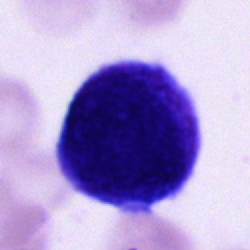 Unidentifiable cell.